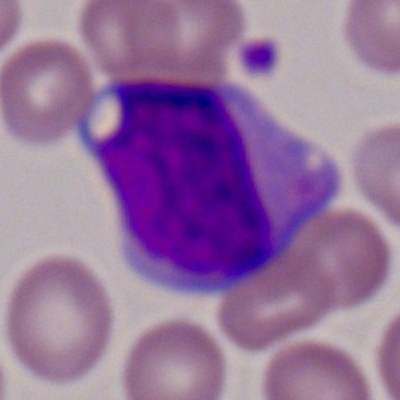
Single-cell crop from a peripheral blood smear: myeloid blast.